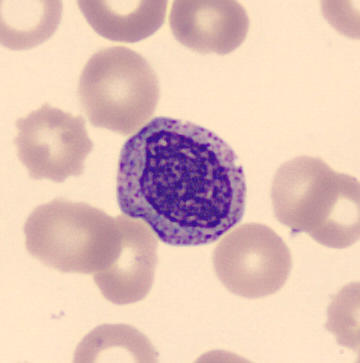 Specimen: peripheral blood smear.
Cell type: myelocyte.
Lineage: myeloid.